Pappenheim-stained; bone marrow aspirate smear — 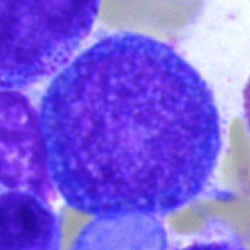 Q: What cell is this?
A: It is a proerythroblast.